Single-cell crop · peripheral blood smear: 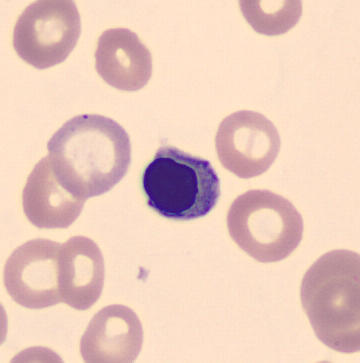Morphological class — nucleated red cell.